Bone marrow aspirate smear:
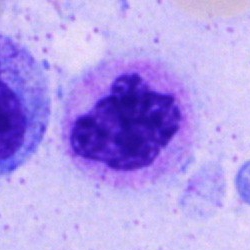

Morphology consistent with a segmented neutrophil.